Bone marrow smear; 40× oil immersion
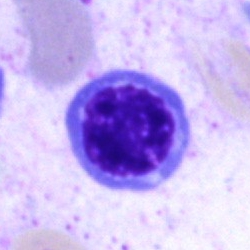 Morphology — normoblast.